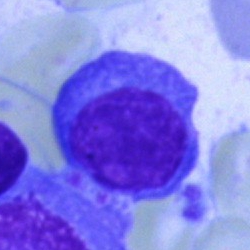Bone marrow aspirate smear, cell at the center — plasmacyte.